Bone marrow aspirate smear: 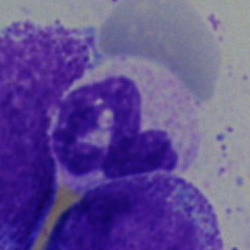 A neutrophil (segmented).